Brightfield microscopy, 40× oil immersion. Bone marrow smear. 250×250 px — 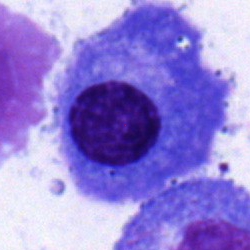 Showing a plasma cell.